Peripheral blood film
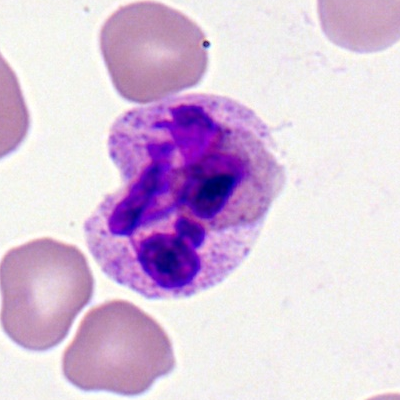

Classification — polymorphonuclear neutrophil.